Bone marrow aspirate smear.
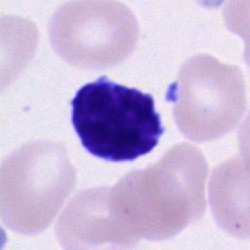

{"cell_type": "lymphocyte"}